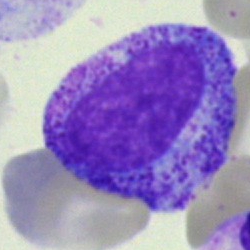Q: What type of cell is this?
A: This is a promyelocyte.